Bone marrow smear — 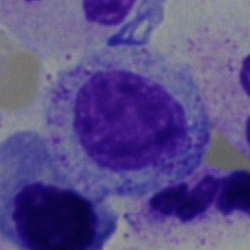
{"cell_type": "myelocyte", "lineage": "myeloid"}